Bone marrow smear; brightfield, 40× oil-immersion objective.
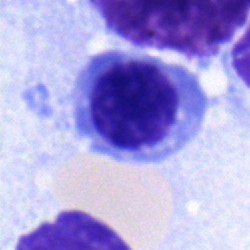Classification: normoblast.